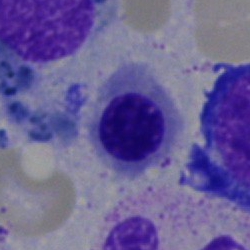Bone marrow smear showing a normoblast.